Peripheral blood smear; single-cell crop; 400 by 400 pixels.
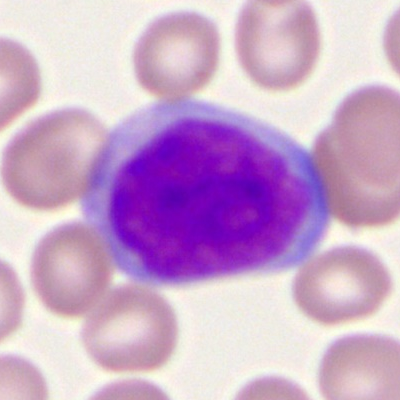
Morphology → myeloid blast.